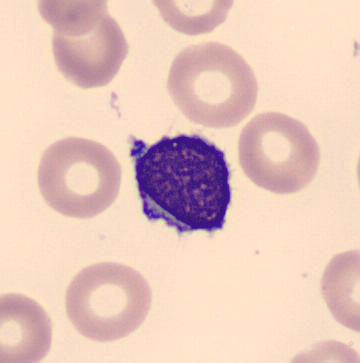 Acquisition: Peripheral blood smear.

Identified as a lymphocyte.